Bone marrow aspirate smear.
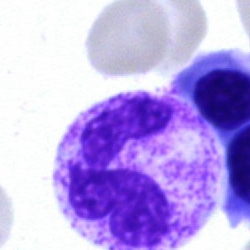

Cell — polymorphonuclear neutrophil.